Bone marrow smear — 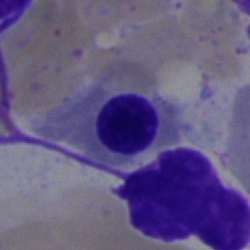Q: Identify the cell.
A: Normoblast.